Bone marrow smear: 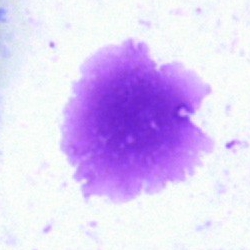Morphology — artifact.